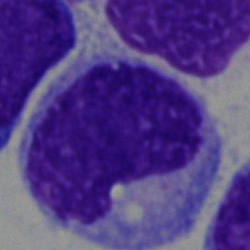
The cell shown is a monocyte.